Bone marrow smear — 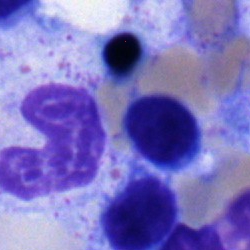Q: Which cell type is shown here?
A: It is a nucleated red blood cell.